Field centered on one cell; bone marrow smear; 250 by 250 pixels
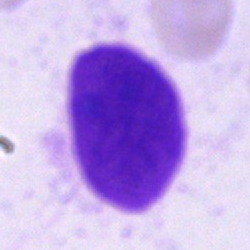
Showing an artifact.